M8 digital microscope (Precipoint), 100× oil immersion; peripheral blood film.
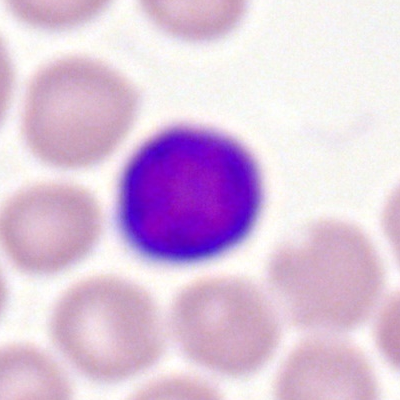

{"cell_type": "typical lymphocyte"}